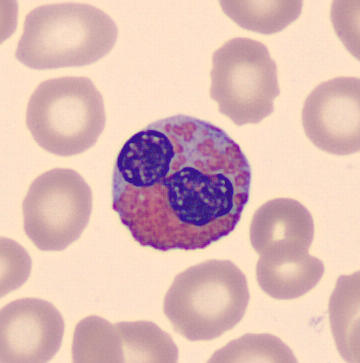Q: Identify the cell.
A: This is an eosinophil.

Image: May-Grünwald-Giemsa-stained · peripheral blood smear.